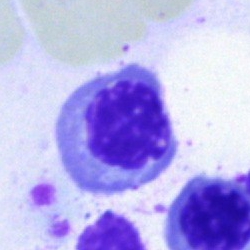{"cell_type": "normoblast", "lineage": "erythroid"}